Single-cell crop; bone marrow smear:
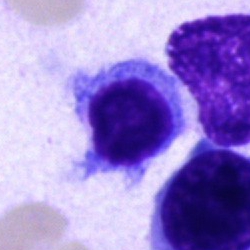

This is a lymphocyte.